Bone marrow aspirate smear — 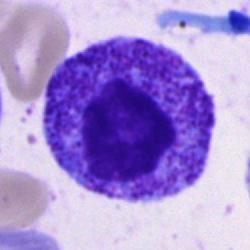
Cell — progranulocyte.